May-Grünwald-Giemsa stain · 250×250 · bone marrow smear:
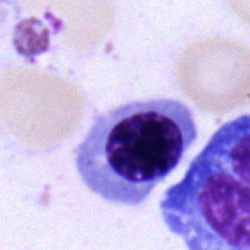
Morphology → nucleated red cell.